Bone marrow aspirate smear
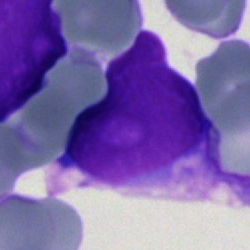

Cell: blast cell.